Bone marrow smear · field centered on one cell:
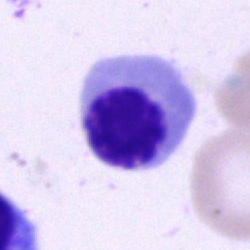

Morphology → erythroblast.